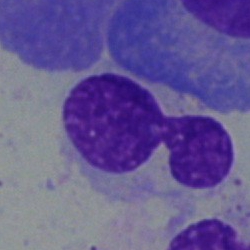
Morphology → artifact.